Peripheral blood film. Romanowsky-type stain. Cropped around one cell.
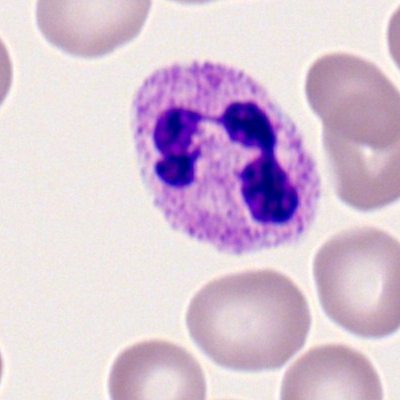
Q: Which cell type is shown here?
A: Neutrophil (segmented).